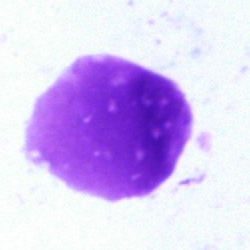
Cell at the center identified as an artefact.